Bone marrow aspirate smear:
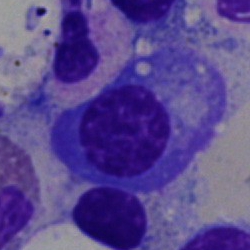
Q: Which cell type is shown here?
A: It is a plasmacyte.